Bone marrow smear · Pappenheim-stained · 40× oil immersion — 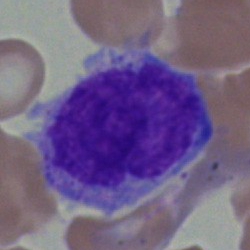

Showing a monocyte.